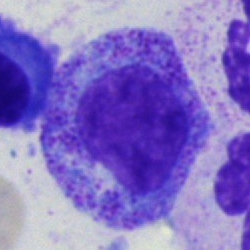 Bone marrow aspirate smear, cell at the center — myelocyte.